Field centered on one cell; bone marrow smear:
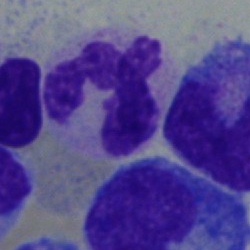
{"cell_type": "polymorphonuclear neutrophil"}